250×250 · bone marrow smear.
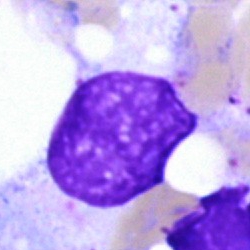 Morphology consistent with an artefact.